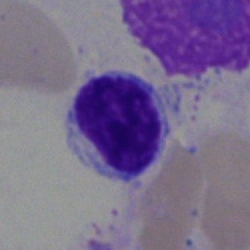 Impression → lymphocyte.